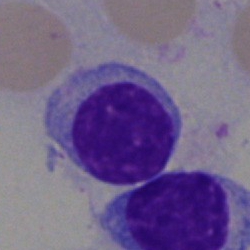Q: Which cell type is shown here?
A: This is a lymphocyte.